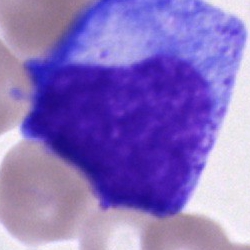 Showing a progranulocyte.